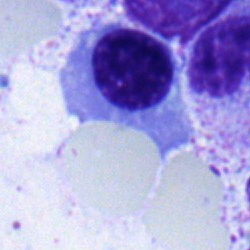{"cell_type": "normoblast"}